Bone marrow aspirate smear · 250 by 250 pixels: 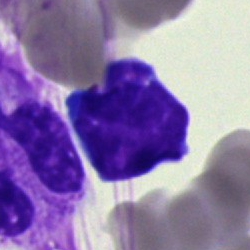
Cell — artifact.